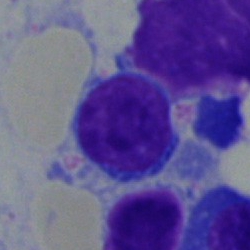 Bone marrow smear showing a lymphocyte.